MGG-stained; bone marrow aspirate smear.
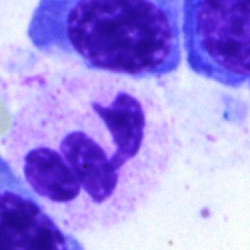

Morphology — segmented neutrophil.